Bone marrow aspirate smear
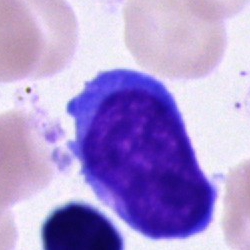{"cell_type": "blast cell"}